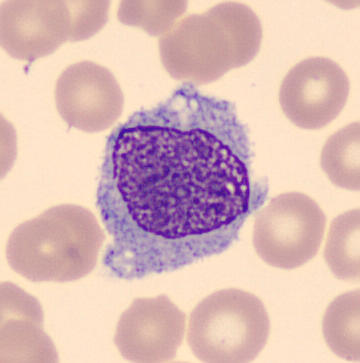 Acquisition: Peripheral blood smear; May Grünwald-Giemsa stain. Impression → monocyte.